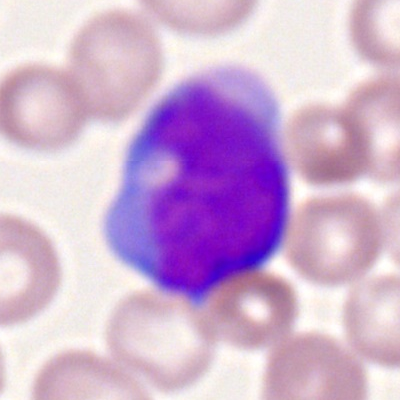The classification is myeloid blast.